Image size 250×250. Bone marrow aspirate smear — 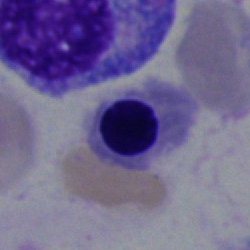 Q: What is the morphological classification of this cell?
A: An erythroblast.